Bone marrow smear. 250 by 250 pixels. Pappenheim-stained
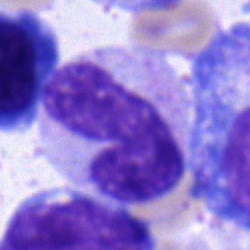Showing a neutrophil (band).